Bone marrow aspirate smear: 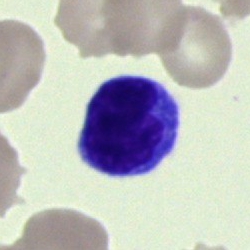
Morphological class: lymphocyte.